Bone marrow smear.
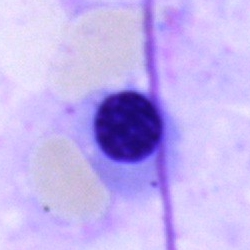Cell: erythroblast.